Bone marrow smear; Pappenheim-stained — 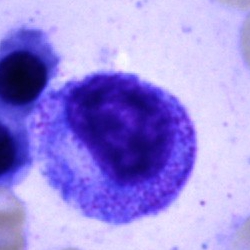

Cell type — progranulocyte.